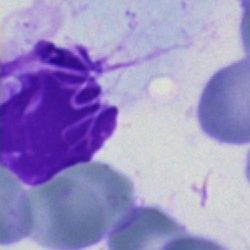 Artifact.